Bone marrow aspirate smear. 40× objective, oil immersion — 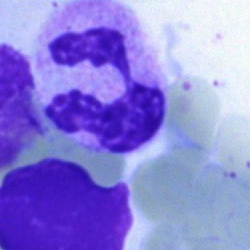
The cell shown is a segmented neutrophil.